Bone marrow smear · cropped around one cell · 40× oil immersion: 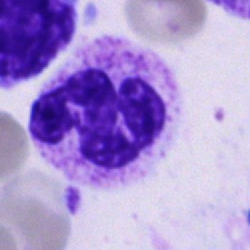 Impression → segmented neutrophil.